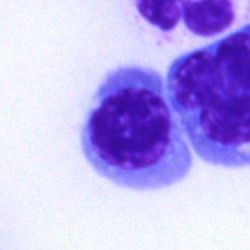{"cell_type": "nucleated red blood cell", "lineage": "erythroid"}